Bone marrow aspirate smear · cell of interest centered in the field · May-Grünwald-Giemsa/Pappenheim stain.
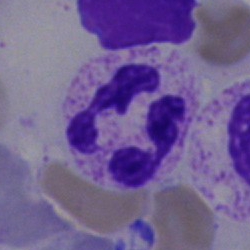
This is a segmented neutrophil.